Bone marrow smear:
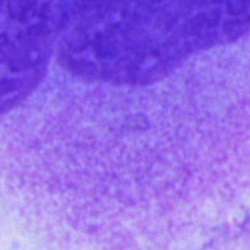
Morphology → artifact.